Bone marrow smear.
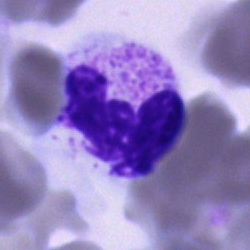Specimen: bone marrow smear.
Cell: segmented neutrophil.
Lineage: myeloid.